Bone marrow smear — 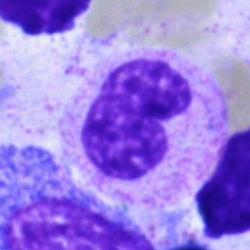

This is a stab cell.